Bone marrow aspirate smear · 40× oil immersion — 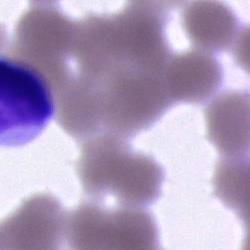
Q: What is shown here?
A: This is an artifact.